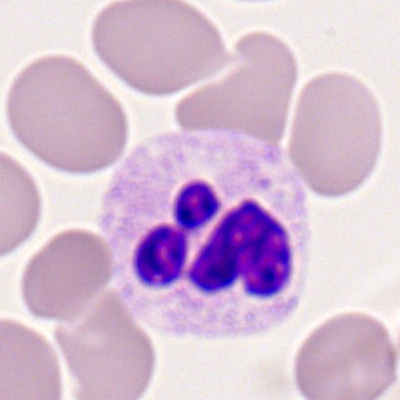 Specimen: peripheral blood smear.
Classification: polymorphonuclear neutrophil.
Lineage: myeloid.